40× oil immersion · bone marrow smear.
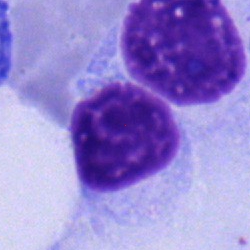A lymphocyte.